40× oil immersion · bone marrow aspirate smear — 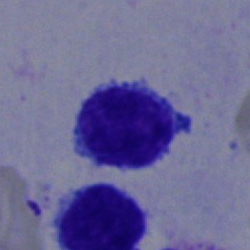{"cell_type": "lymphocyte", "lineage": "lymphoid"}